Bone marrow aspirate smear; 40× objective, oil immersion:
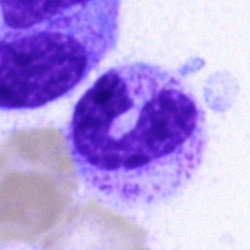 Specimen: bone marrow aspirate smear.
Morphological class: band neutrophil.
Lineage: myeloid.